Peripheral blood smear — 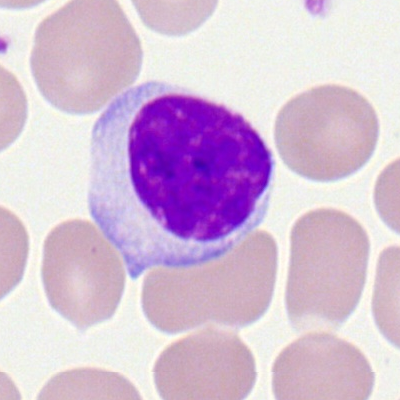
Q: What is shown here?
A: A lymphocyte.